Brightfield microscopy, 40× oil immersion. Bone marrow aspirate smear — 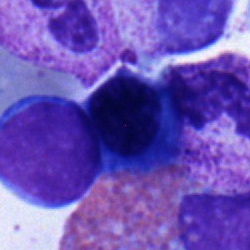This is a normoblast.